Bone marrow aspirate smear: 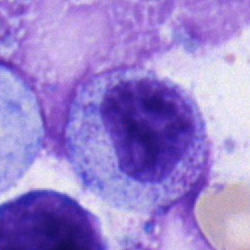

A myelocyte.